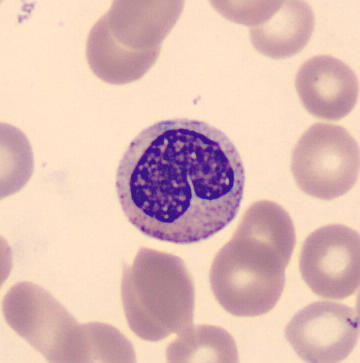 Image: Automated cell imaging (CellaVision DM96) · single-cell crop · peripheral blood smear. Cell type: metamyelocyte.